Bone marrow aspirate smear.
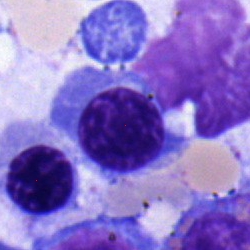 A normoblast.